Bone marrow aspirate smear: 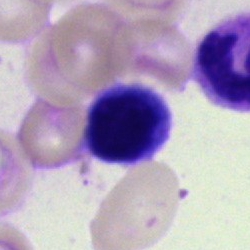

The cell shown is a lymphocyte.